Bone marrow aspirate smear.
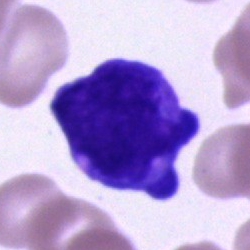
Showing an unidentifiable cell.